Bone marrow smear — 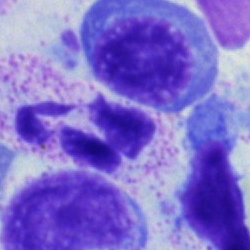 Q: What is the morphological classification of this cell?
A: Polymorphonuclear neutrophil.